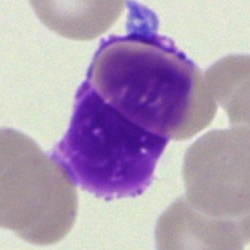
Cell at the center identified as an artefact.